Cropped around one cell. Bone marrow aspirate smear — 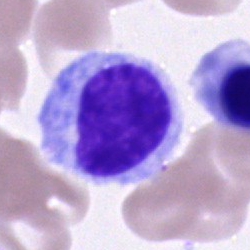 Showing a lymphocyte.